Bone marrow aspirate smear
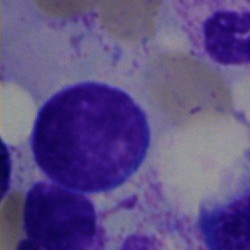

Q: What cell is this?
A: Lymphocyte.